MGG-stained. Bone marrow aspirate smear.
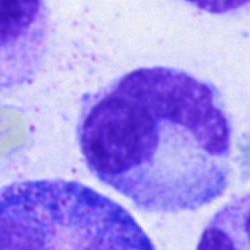Showing a stab cell.